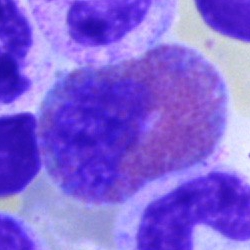The cell shown is an eosinophil.